Bone marrow aspirate smear — 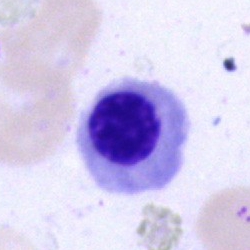

Nucleated red blood cell.